Bone marrow aspirate smear: 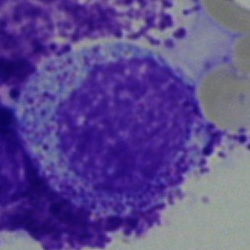
The morphological class is myelocyte.